Bone marrow aspirate smear · cropped around one cell.
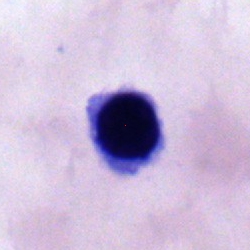
Nucleated red blood cell.